Bone marrow smear:
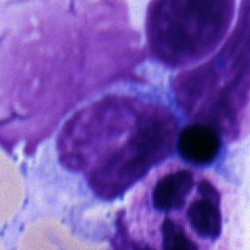The classification is lymphocyte.